Bone marrow aspirate smear.
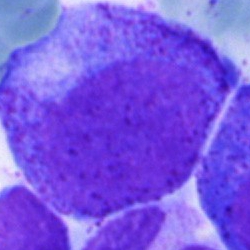Q: Identify the cell.
A: This is a progranulocyte.